Bone marrow aspirate smear.
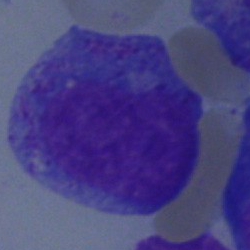
Specimen: bone marrow aspirate smear.
Morphological class: progranulocyte.